Cropped around one cell · peripheral blood film — 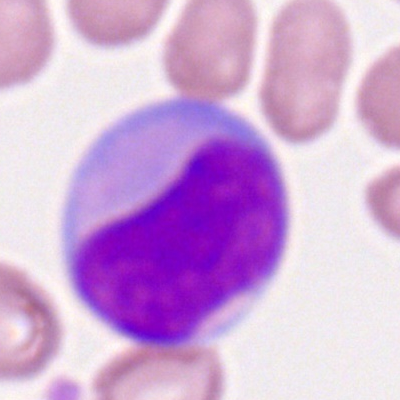Q: What is shown here?
A: It is a myeloid blast.